Bone marrow smear:
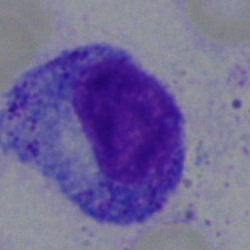
Q: What is shown here?
A: A promyelocyte.